Bone marrow aspirate smear.
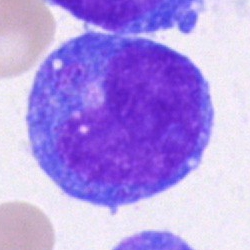 A progranulocyte.